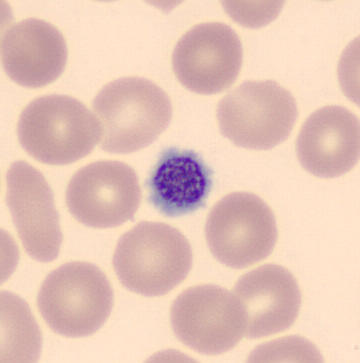
Morphological class — platelet (thrombocyte). Image: Imaged on a CellaVision DM96 analyser; peripheral blood smear; May-Grünwald-Giemsa-stained.